Cropped around one cell. MGG-stained. Bone marrow smear: 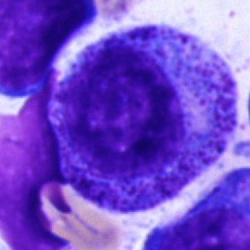

Q: What is the morphological classification of this cell?
A: Promyelocyte.